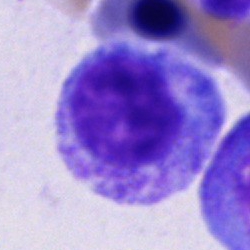 Promyelocyte.